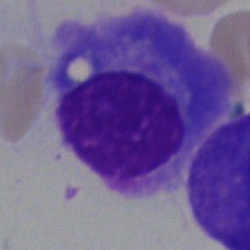{"cell_type": "plasma cell"}